Bone marrow aspirate smear; 250×250 px: 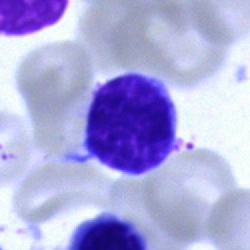Impression → lymphocyte.